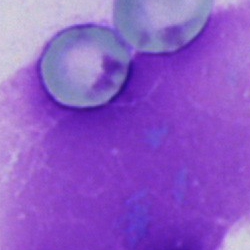 Classification — artifact.